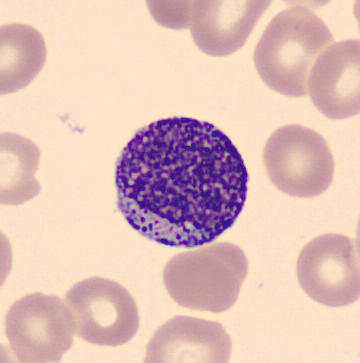Classification — myelocyte.

Preparation: Peripheral blood smear; MGG stain; CellaVision DM96.